Bone marrow aspirate smear.
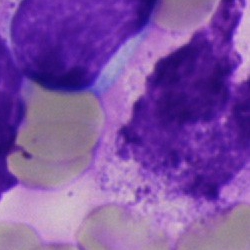
Classification — artefact.